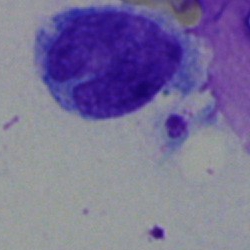

Cell at the center identified as a monocyte.